Peripheral blood film
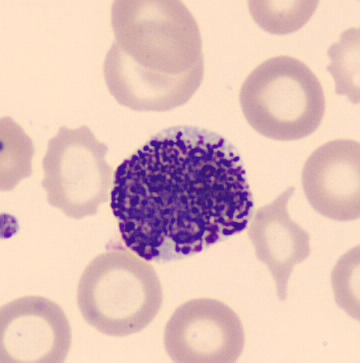

Q: Which cell type is shown here?
A: Basophil.